Brightfield microscopy, 40× oil immersion; bone marrow aspirate smear
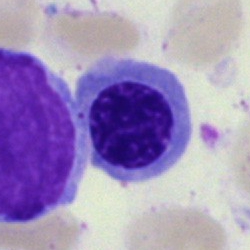 Q: Identify the cell.
A: Erythroblast.